Field centered on one cell; 250 by 250 pixels; bone marrow aspirate smear
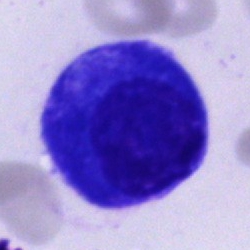This is a plasma cell.